Bone marrow aspirate smear · cell of interest centered in the field:
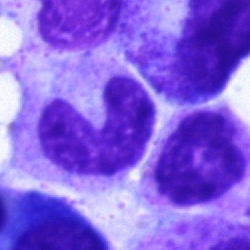 Cell: neutrophil (band).